Single-cell crop. Bone marrow smear
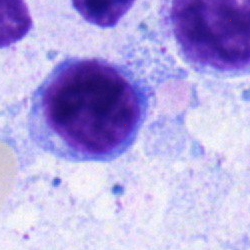

Impression → lymphocyte.